Image size 250×250 · bone marrow aspirate smear · cropped around one cell — 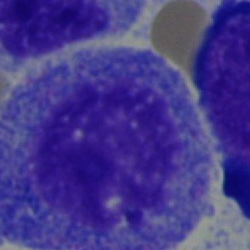 Morphology → promyelocyte.